Pappenheim-stained · brightfield microscopy, 40× oil immersion · bone marrow aspirate smear.
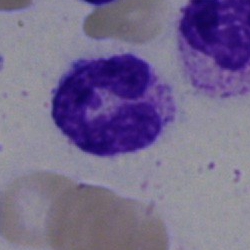Morphology — polymorphonuclear neutrophil.